Bone marrow smear; brightfield microscopy, 40× oil immersion; 250 by 250 pixels.
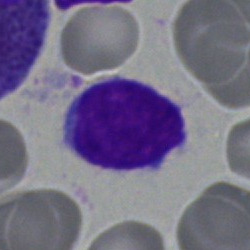

A lymphocyte.